Brightfield, 40× oil-immersion objective. Bone marrow aspirate smear
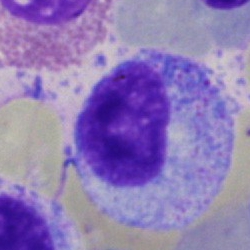{"cell_type": "myelocyte", "lineage": "myeloid"}